Brightfield, 40× oil-immersion objective. Bone marrow aspirate smear
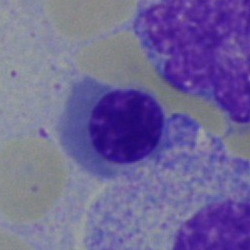
Morphological class — nucleated red cell.